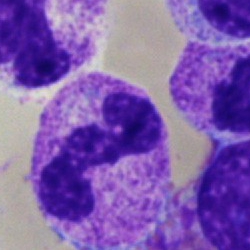

Morphology → polymorphonuclear neutrophil.